Bone marrow aspirate smear.
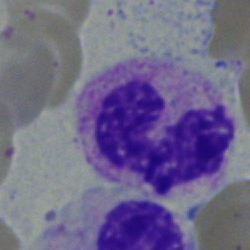

Q: Identify the cell.
A: Segmented neutrophil.